Bone marrow smear:
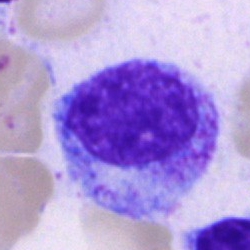

This is a myelocyte.